Bone marrow smear.
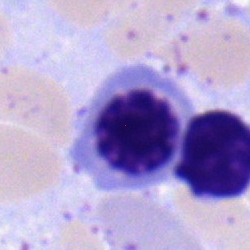

Cell at the center identified as an erythroblast.